Peripheral blood film: 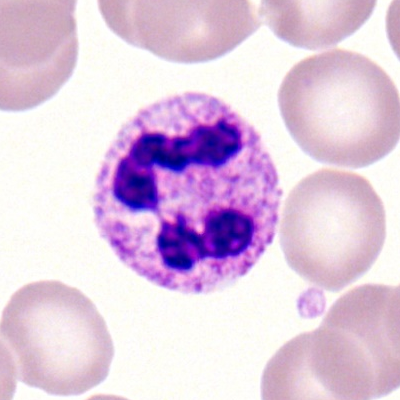 {"cell_type": "segmented neutrophil", "lineage": "myeloid"}